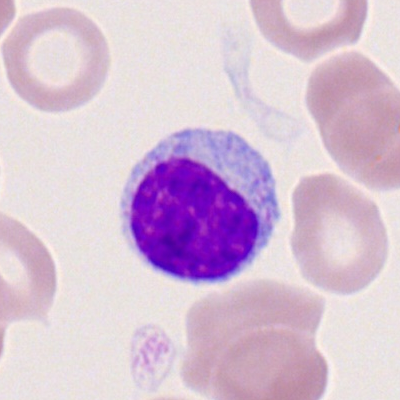 {"cell_type": "typical lymphocyte", "lineage": "lymphoid"}